MGG-stained. Bone marrow aspirate smear. 250×250 px:
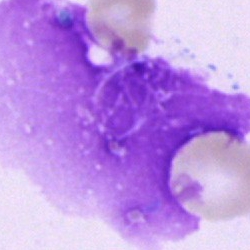Morphology consistent with an artefact.